Bone marrow smear: 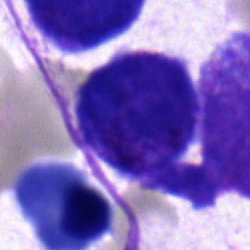
Blast cell.